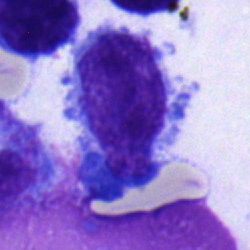
The classification is lymphocyte.